250 by 250 pixels; bone marrow smear — 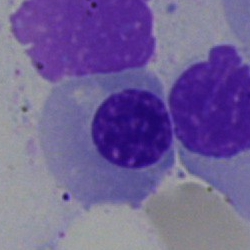Showing a nucleated red blood cell.